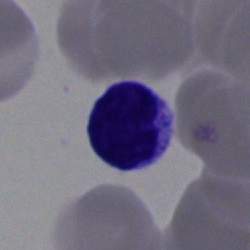
Morphological class: lymphocyte.